Bone marrow aspirate smear
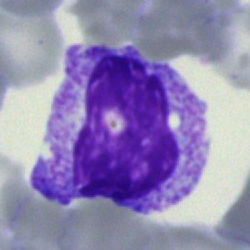
Impression — myelocyte.